250 by 250 pixels · bone marrow aspirate smear:
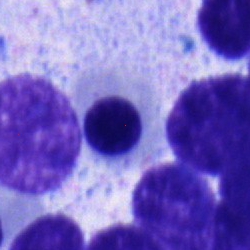
Cell at the center identified as a normoblast.